May-Grünwald-Giemsa stain; bone marrow smear:
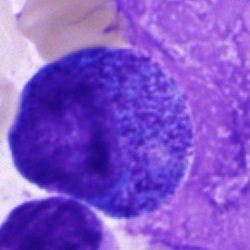

{"cell_type": "promyelocyte", "lineage": "myeloid"}